Image size 250×250 · bone marrow aspirate smear
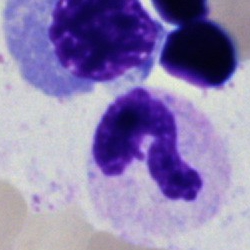Q: What is shown here?
A: Neutrophil (segmented).